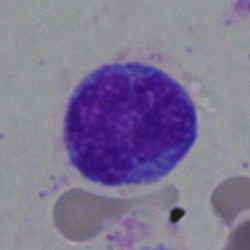 Cell type: lymphocyte.